Image size 250×250 · bone marrow aspirate smear:
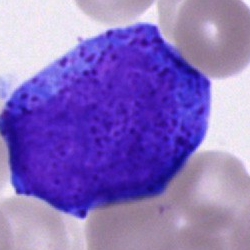Cell = promyelocyte.